Bone marrow smear · 250 by 250 pixels · brightfield microscopy, 40× oil immersion: 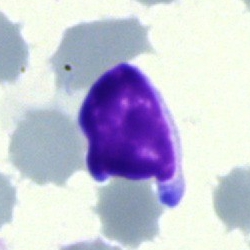

The classification is lymphocyte.